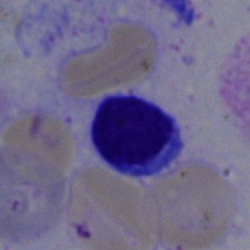
{"cell_type": "lymphocyte"}